Bone marrow smear — 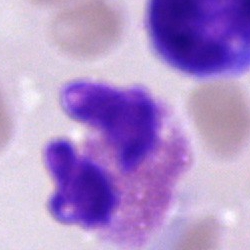 Classification: eosinophil.